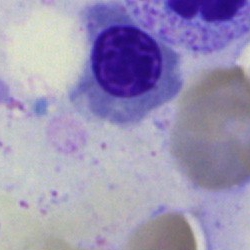

Single-cell crop from a bone marrow smear: normoblast.